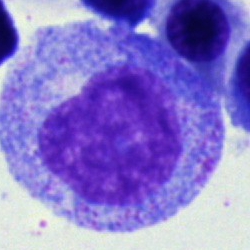

Single-cell crop from a bone marrow smear: metamyelocyte.